Cropped around one cell. Bone marrow aspirate smear.
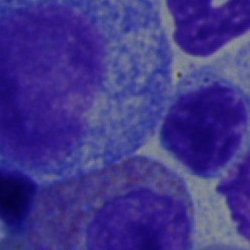

Q: What type of cell is this?
A: Progranulocyte.